Bone marrow smear · image size 250×250
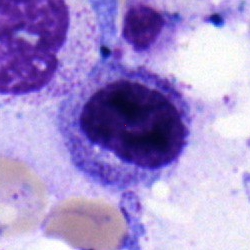Myelocyte.